May-Grünwald-Giemsa stain · bone marrow smear · cropped around one cell — 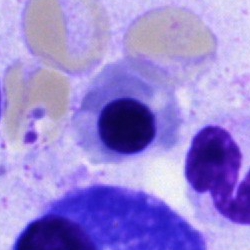

Morphology consistent with a nucleated red cell.